Bone marrow smear
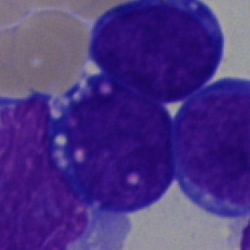 A blast cell.